Pappenheim-stained. Cropped around one cell. Bone marrow aspirate smear: 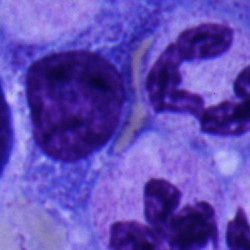The morphological class is progranulocyte.